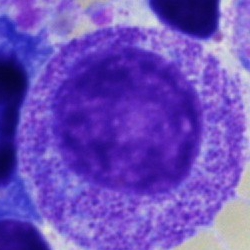 Q: Which cell type is shown here?
A: A progranulocyte.